Bone marrow aspirate smear — 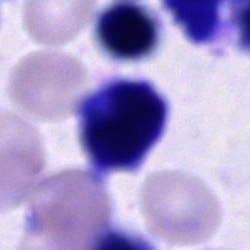

This is an unidentifiable cell.